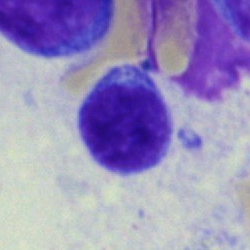 Impression — lymphocyte.